MGG-stained; bone marrow aspirate smear; field centered on one cell: 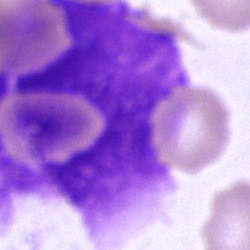The classification is artefact.